Bone marrow smear.
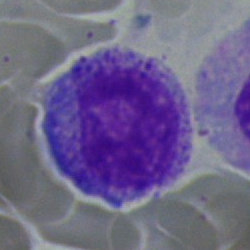

Specimen: bone marrow smear.
Classification: myelocyte.
Lineage: myeloid.